Brightfield microscopy, 40× oil immersion. Bone marrow smear. Cell of interest centered in the field — 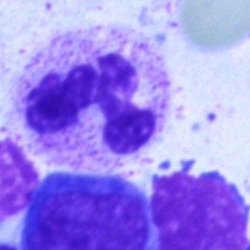
Specimen: bone marrow smear.
Morphological class: neutrophil (segmented).
Lineage: myeloid.